Peripheral blood smear · 400×400 px:
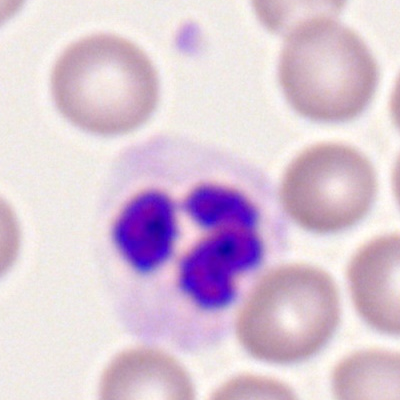

Specimen: peripheral blood smear.
Morphological class: neutrophil (segmented).
Lineage: myeloid.